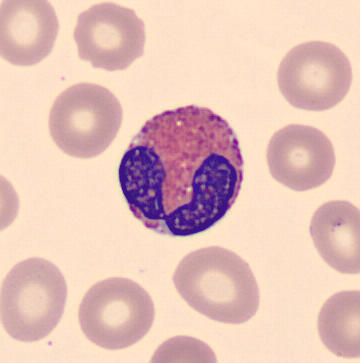
Classification: eosinophil.
Image: Peripheral blood smear.